Bone marrow aspirate smear. 250×250 px. Brightfield microscopy, 40× oil immersion.
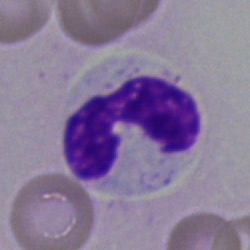

Specimen: bone marrow smear.
Cell: polymorphonuclear neutrophil.
Lineage: myeloid.